Bone marrow aspirate smear.
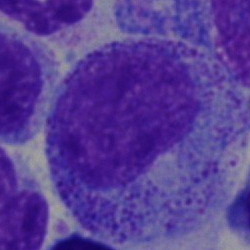 Classification: progranulocyte.